Bone marrow aspirate smear; 40× objective, oil immersion — 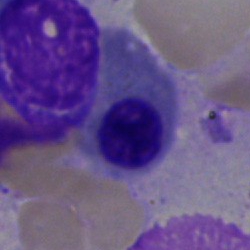Q: What is shown here?
A: Nucleated red blood cell.